Peripheral blood smear. May-Grünwald-Giemsa-stained.
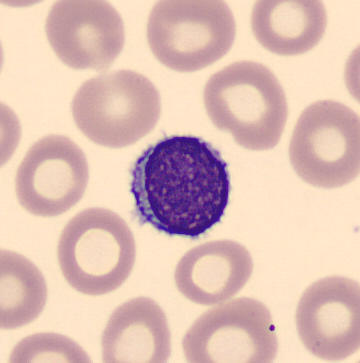
Specimen: peripheral blood film.
Cell: lymphocyte.
Lineage: lymphoid.